250×250 px; May-Grünwald-Giemsa stain; bone marrow aspirate smear.
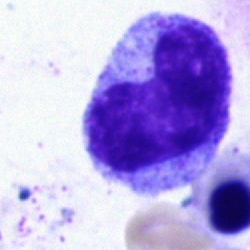 Cell: metamyelocyte.